Single-cell crop · 250×250 · bone marrow aspirate smear: 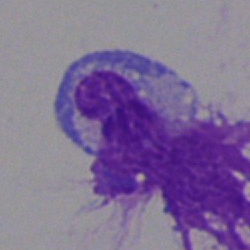 Showing an artefact.